Brightfield microscopy, 40× oil immersion. Bone marrow aspirate smear.
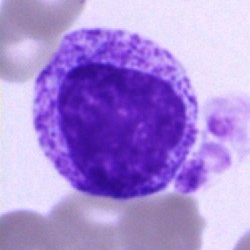 Morphological class = myelocyte.